40× oil immersion. Bone marrow smear. Single-cell crop
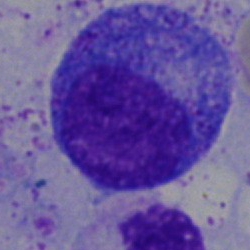

Classification = promyelocyte.